Bone marrow smear: 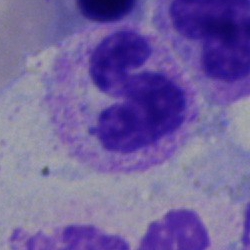 Segmented neutrophil.